Bone marrow aspirate smear · cell of interest centered in the field.
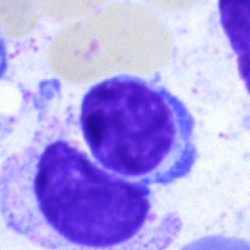
A lymphocyte.